Bone marrow smear. 250×250 px. MGG-stained:
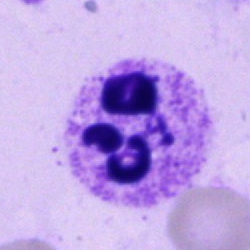
Segmented neutrophil.